40× objective, oil immersion · bone marrow smear:
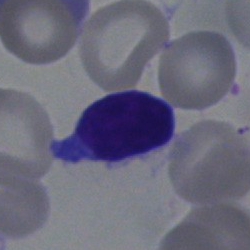

Q: Identify the cell.
A: A lymphocyte.